Brightfield microscopy, 40× oil immersion. Image size 250×250. Bone marrow smear: 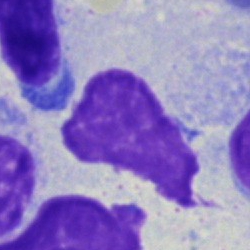

Specimen: bone marrow aspirate smear.
Classification: artefact.